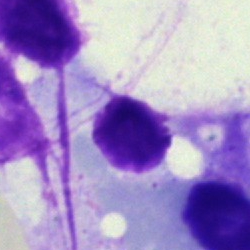Q: What is shown here?
A: It is an artefact.